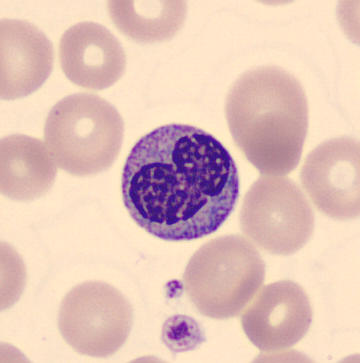Q: Identify the cell.
A: A metamyelocyte. Preparation: Peripheral blood smear. May-Grünwald-Giemsa-stained. CellaVision DM96.